Bone marrow aspirate smear.
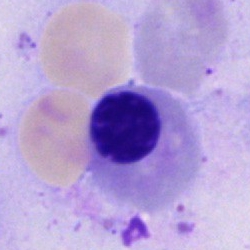
Impression → nucleated red cell.